Bone marrow aspirate smear:
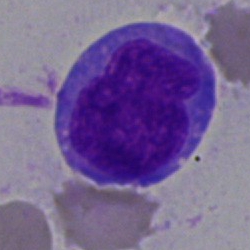 Morphological class: blast cell.